Bone marrow smear · field centered on one cell
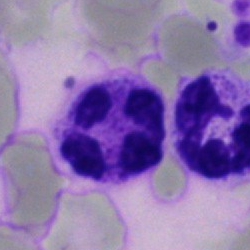
Specimen: bone marrow smear.
Classification: polymorphonuclear neutrophil.
Lineage: myeloid.